Bone marrow smear; 250 by 250 pixels
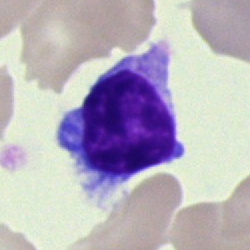 Cell = lymphocyte.